Bone marrow aspirate smear · 250×250 · cropped around one cell — 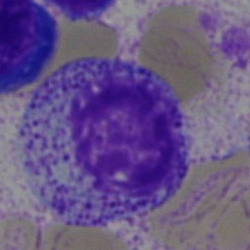
Morphology → myelocyte.